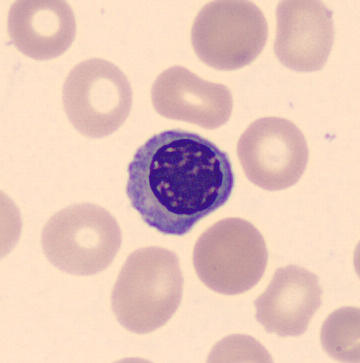

Acquisition: Imaged on a CellaVision DM96 analyser; peripheral blood smear. Nucleated red cell.